Bone marrow aspirate smear.
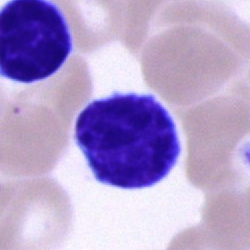The classification is lymphocyte.